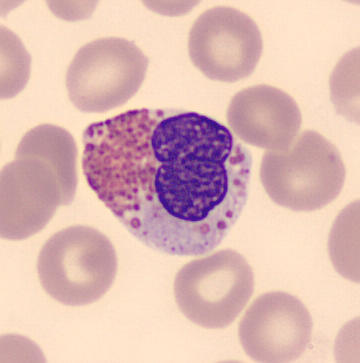 Q: Identify the cell.
A: An eosinophilic granulocyte.